Bone marrow smear
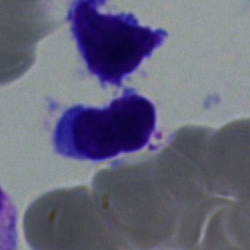A lymphocyte.